May-Grünwald-Giemsa/Pappenheim stain; bone marrow aspirate smear: 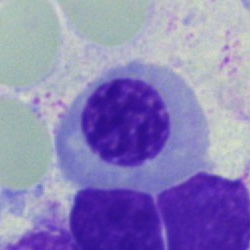
The morphological class is nucleated red blood cell.